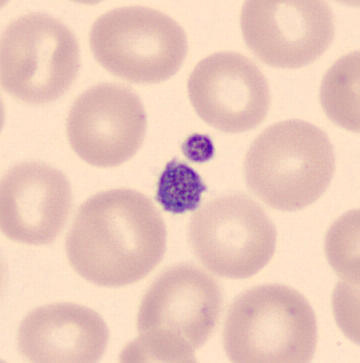
Morphology consistent with a platelet.